Peripheral blood film.
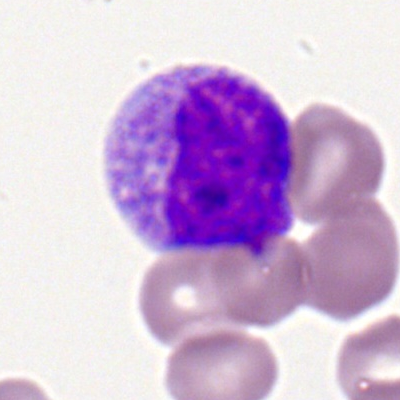

The cell shown is a metamyelocyte.